Peripheral blood film: 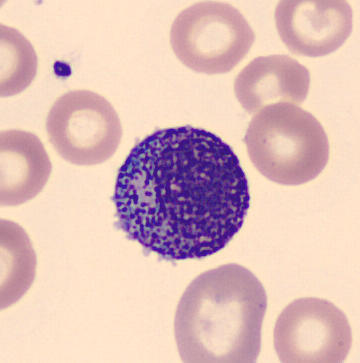

Morphological class: myelocyte.